Bone marrow aspirate smear: 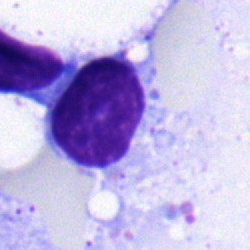 Morphological class — lymphocyte.